Bone marrow smear — 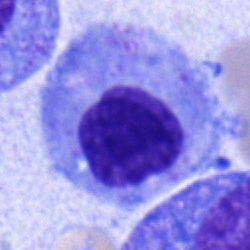Morphology consistent with a myelocyte.